Bone marrow aspirate smear:
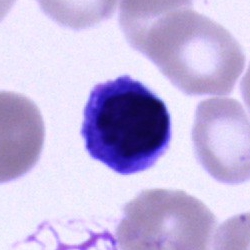

Cell: nucleated red blood cell.